Bone marrow smear:
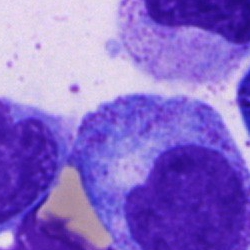 Impression — progranulocyte.